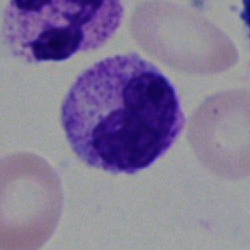 Classification = neutrophil (band).